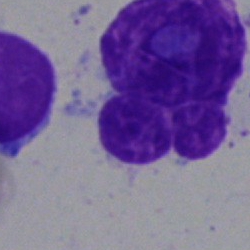

Q: What is shown here?
A: This is an artefact.